Brightfield microscopy, 40× oil immersion; cell of interest centered in the field; bone marrow aspirate smear: 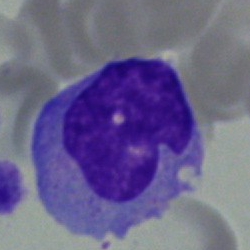Specimen: bone marrow smear.
Morphological class: monocyte.